Bone marrow aspirate smear.
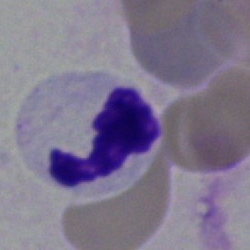Morphology — neutrophil (segmented).